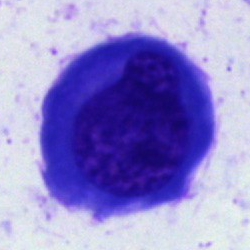Impression → nucleated red blood cell.